Bone marrow aspirate smear: 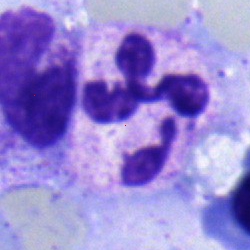
Specimen: bone marrow aspirate smear.
Morphological class: polymorphonuclear neutrophil.
Lineage: myeloid.